Bone marrow smear:
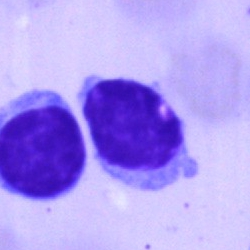
Classification: lymphocyte.